Bone marrow smear: 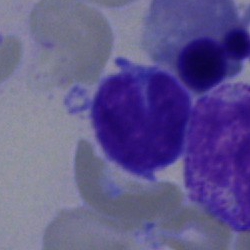 Morphology consistent with a lymphocyte.